Field centered on one cell; bone marrow aspirate smear: 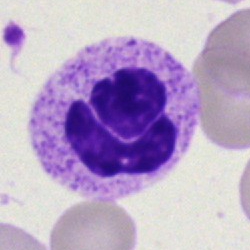Cell: polymorphonuclear neutrophil.